40× objective, oil immersion; bone marrow smear; cell of interest centered in the field.
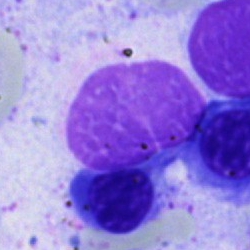 Showing a nucleated red cell.